Bone marrow smear.
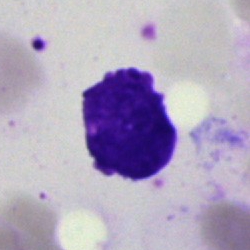
Artefact.